May-Grünwald-Giemsa stain · bone marrow aspirate smear.
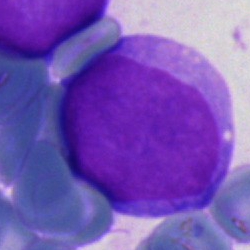
A blast.